Bone marrow aspirate smear; 40× oil immersion — 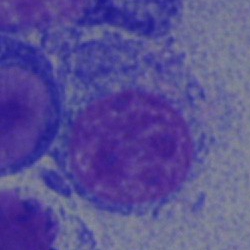 Q: What cell is this?
A: Blast.